Peripheral blood film · automated cell imaging (CellaVision DM96) — 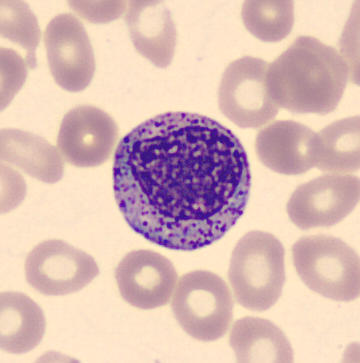

{"cell_type": "myelocyte", "lineage": "myeloid"}